Bone marrow aspirate smear; 250 by 250 pixels; cropped around one cell:
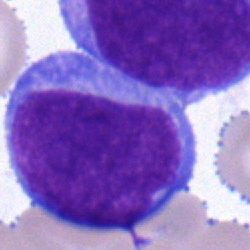 Specimen: bone marrow smear.
Classification: blast.